Bone marrow aspirate smear · single-cell crop.
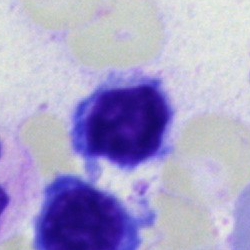

{"cell_type": "lymphocyte"}